Image size 250×250. Bone marrow smear: 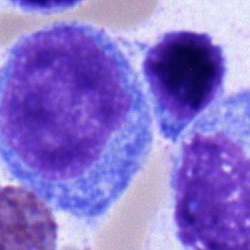

Monocyte.